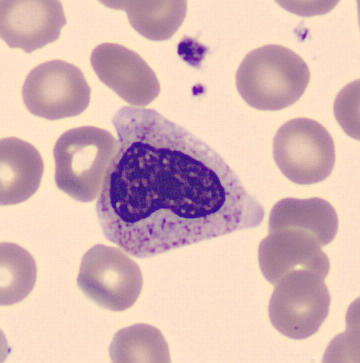Acquisition: Peripheral blood film · May Grünwald-Giemsa stain.

Showing a metamyelocyte.